Brightfield, 40× oil-immersion objective. Bone marrow smear.
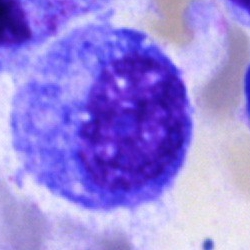 Progranulocyte.